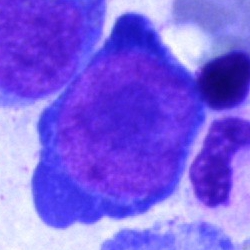
The cell is proerythroblast.